Field centered on one cell · bone marrow smear: 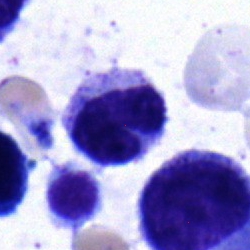 Q: What cell is this?
A: Stab cell.